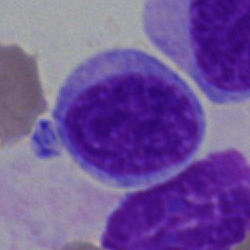

The morphological class is blast.